Bone marrow aspirate smear: 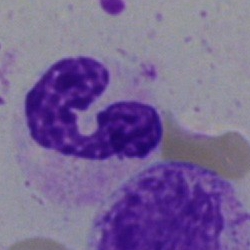The cell type is neutrophil (segmented).